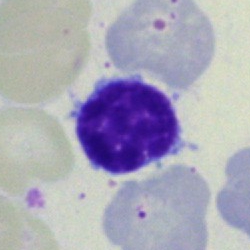
A lymphocyte on a bone marrow smear.